Bone marrow aspirate smear; single-cell crop; image size 250×250: 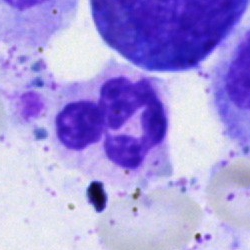

The cell shown is a polymorphonuclear neutrophil.